Peripheral blood film; 400×400:
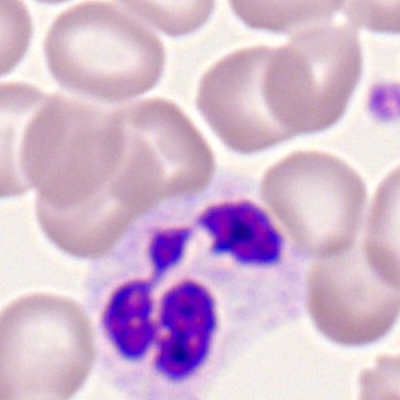

This is a neutrophil (segmented).